Bone marrow aspirate smear:
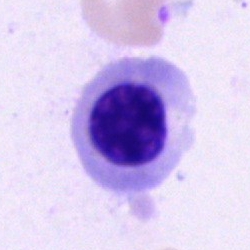

This is a normoblast.